Cell of interest centered in the field; bone marrow smear; 40× objective, oil immersion — 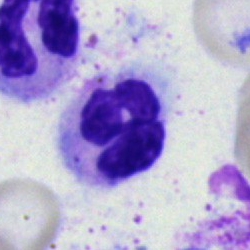{"cell_type": "neutrophil (segmented)", "lineage": "myeloid"}